Bone marrow smear · single-cell crop: 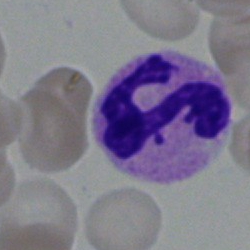 Classification: segmented neutrophil.